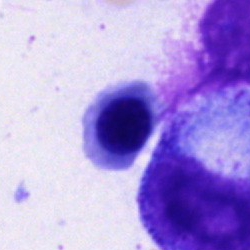
Q: What is the morphological classification of this cell?
A: A nucleated red cell.